Single-cell crop; bone marrow smear: 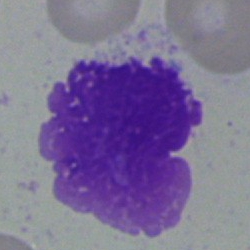 This is an artifact.